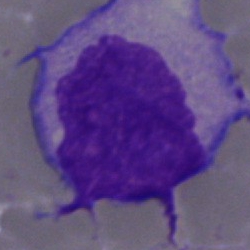 A monocyte.